Bone marrow aspirate smear:
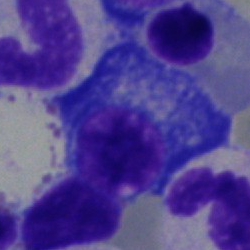Specimen: bone marrow aspirate smear.
Classification: plasma cell.
Lineage: lymphoid.